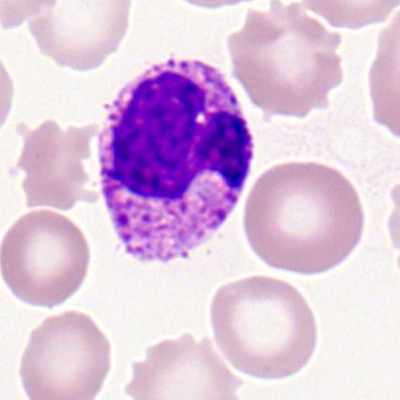
Cell at the center identified as a basophil.